Bone marrow aspirate smear
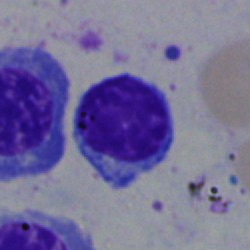 Showing a lymphocyte.